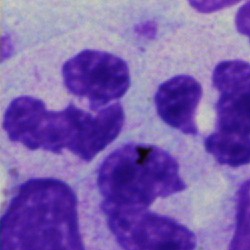

This is a segmented neutrophil.